Bone marrow smear. Brightfield microscopy, 40× oil immersion.
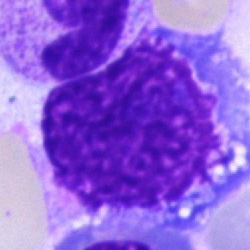Specimen: bone marrow aspirate smear.
Morphological class: artefact.